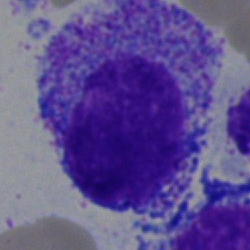 Cell — promyelocyte.